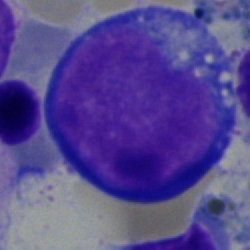Q: What cell is this?
A: Pronormoblast.